Bone marrow aspirate smear
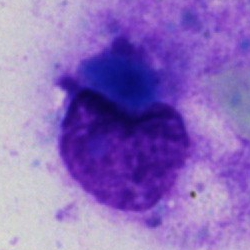

Morphology → artifact.